Bone marrow aspirate smear: 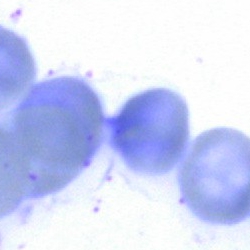

Morphological class: artefact.